Single-cell crop; bone marrow smear:
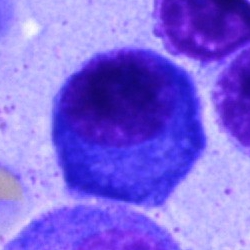
Specimen: bone marrow aspirate smear.
Cell: plasma cell.